Bone marrow aspirate smear
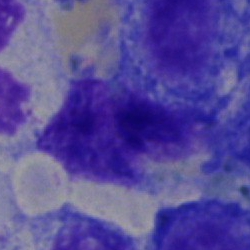Q: What is shown here?
A: An artefact.